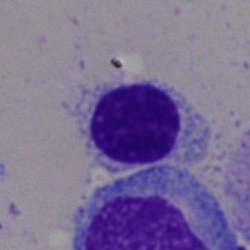Morphological class = lymphocyte.